Bone marrow aspirate smear: 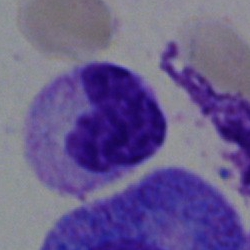
Cell type: band-form neutrophil.